Bone marrow aspirate smear:
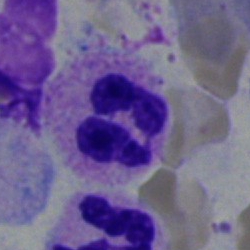Morphology — polymorphonuclear neutrophil.